250×250 px; bone marrow aspirate smear
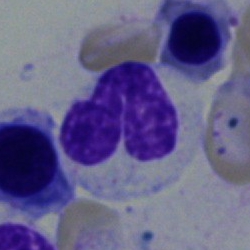{"cell_type": "stab cell", "lineage": "myeloid"}